Bone marrow smear: 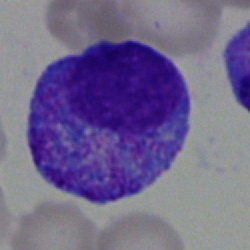
Morphology → progranulocyte.